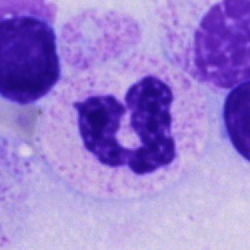

Classification = polymorphonuclear neutrophil.